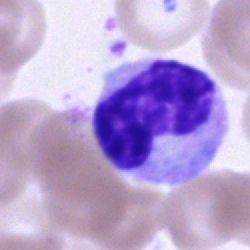
The classification is metamyelocyte.